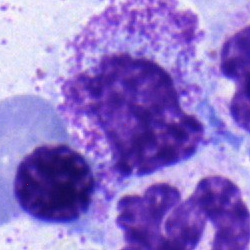Q: What cell is this?
A: Myelocyte.